Bone marrow aspirate smear; MGG-stained.
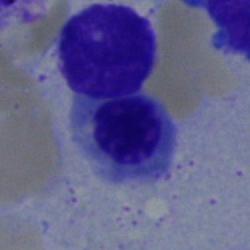
{"cell_type": "nucleated red cell", "lineage": "erythroid"}